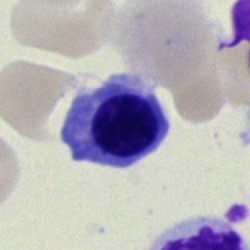
Q: Identify the cell.
A: This is a normoblast.